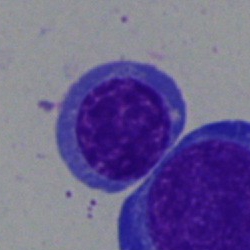
A nucleated red cell on a bone marrow smear.